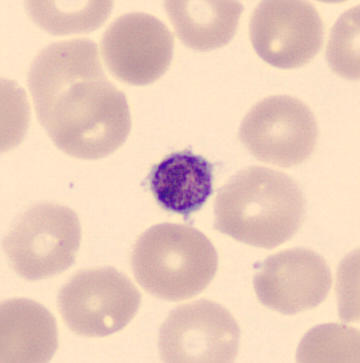 Image: May Grünwald-Giemsa stain · peripheral blood smear.
The classification is thrombocyte.